400 by 400 pixels. Peripheral blood smear
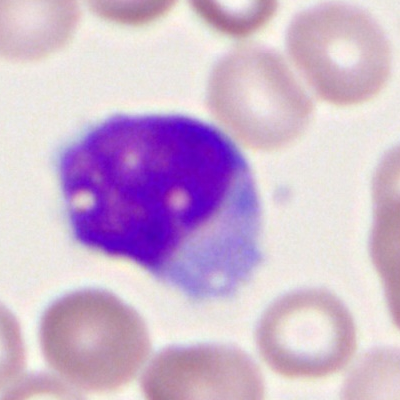

Showing a monocyte.